Bone marrow aspirate smear.
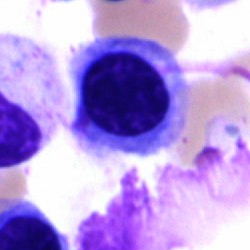{"cell_type": "normoblast", "lineage": "erythroid"}